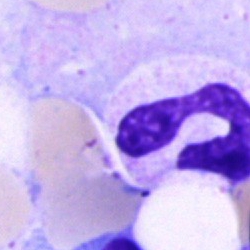Q: Which cell type is shown here?
A: It is a segmented neutrophil.